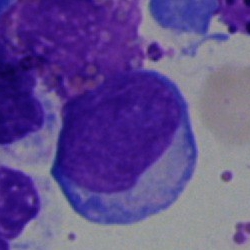

Q: Identify the cell.
A: A blast cell.